Bone marrow aspirate smear. Cell of interest centered in the field. 40× objective, oil immersion:
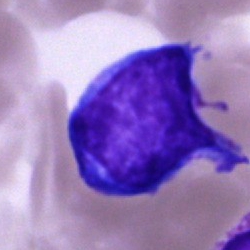Blast cell.